Bone marrow aspirate smear — 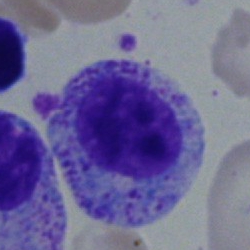Cell type: myelocyte.